Bone marrow aspirate smear: 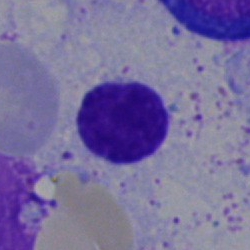Showing a lymphocyte.